Bone marrow aspirate smear — 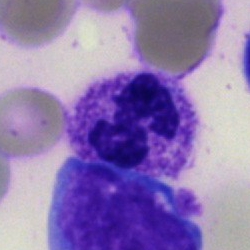

The cell is neutrophil (segmented).